Brightfield, 40× oil-immersion objective. Bone marrow aspirate smear:
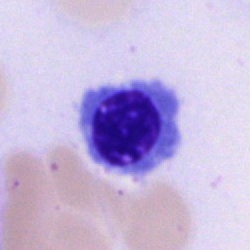 A nucleated red cell.